Bone marrow aspirate smear · Pappenheim-stained:
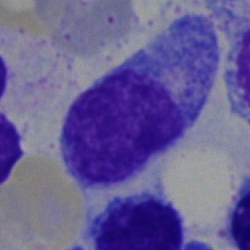

Q: What is shown here?
A: Lymphocyte.